Bone marrow aspirate smear.
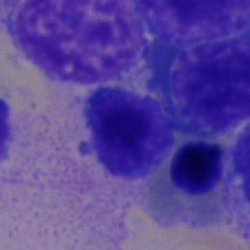 Morphological class = lymphocyte.